Bone marrow aspirate smear:
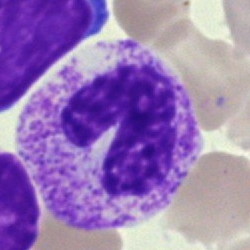
Cell at the center identified as a band neutrophil.